Bone marrow smear; 40× objective, oil immersion:
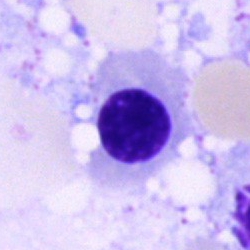
{"cell_type": "normoblast", "lineage": "erythroid"}